Bone marrow aspirate smear · May-Grünwald-Giemsa/Pappenheim stain.
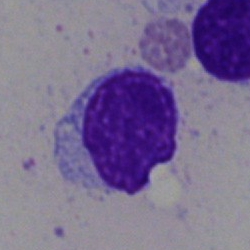 Morphology consistent with a lymphocyte.